Single-cell crop · bone marrow aspirate smear.
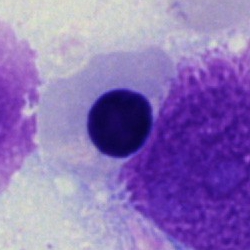 The cell shown is a normoblast.